Bone marrow smear: 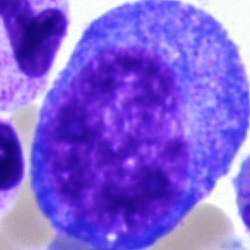

The cell is promyelocyte.